Bone marrow aspirate smear
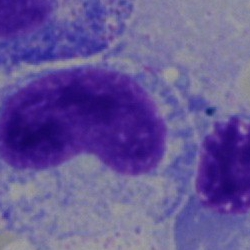The cell shown is a metamyelocyte.